Peripheral blood film.
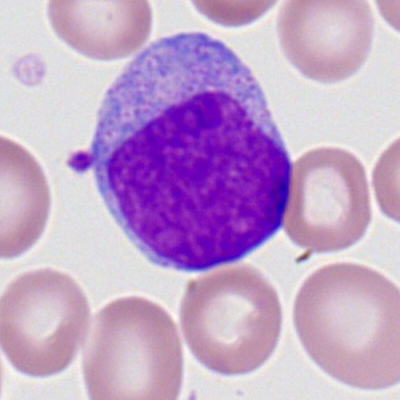
Impression — myeloblast.